250×250 · brightfield, 40× oil-immersion objective · bone marrow aspirate smear
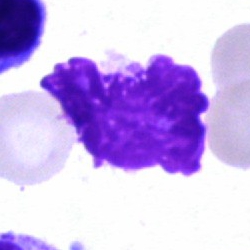 {"cell_type": "artefact"}